Bone marrow smear: 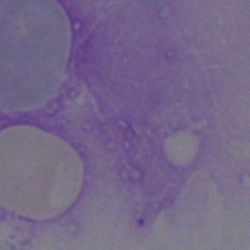Cell — artefact.